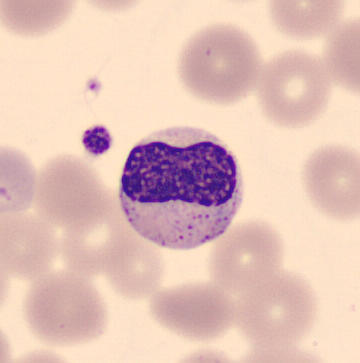
Morphological class — metamyelocyte.